Bone marrow smear · 40× objective, oil immersion: 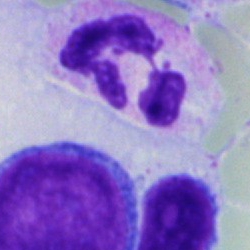Cell — neutrophil (segmented).